Bone marrow smear
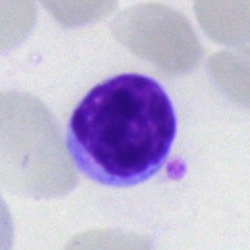 This is a lymphocyte.